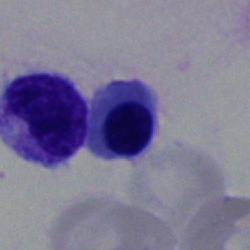
Q: What cell is this?
A: This is a normoblast.